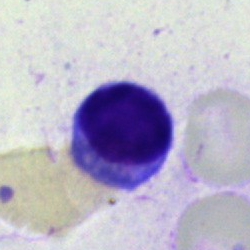 Cell type — lymphocyte.